Single-cell crop. Bone marrow aspirate smear — 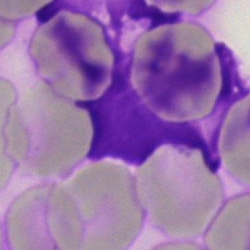 Cell — artefact.